250 by 250 pixels · bone marrow smear
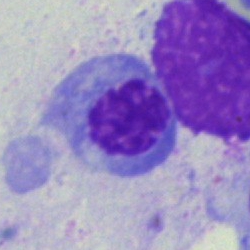

Specimen: bone marrow smear.
Cell type: nucleated red cell.
Lineage: erythroid.